Bone marrow aspirate smear.
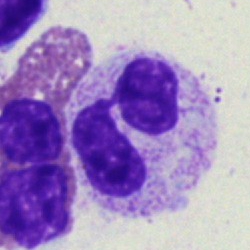The cell is neutrophil (segmented).